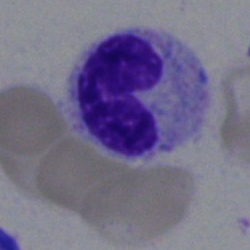

Single-cell crop from a bone marrow smear: band neutrophil.